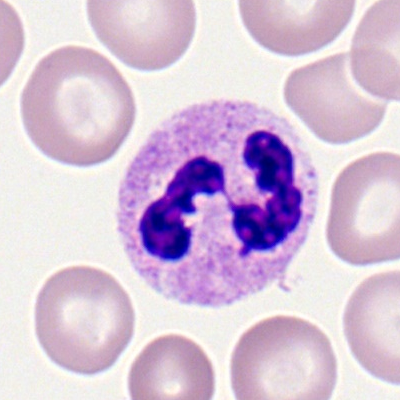
Q: What type of cell is this?
A: A segmented neutrophil.